Bone marrow smear.
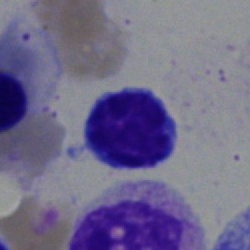

Cell — lymphocyte.